Peripheral blood smear; Romanowsky stain; 400 by 400 pixels: 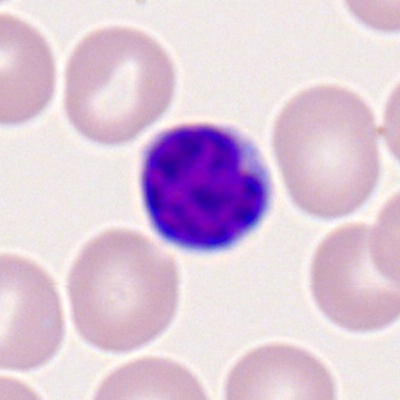
Cell at the center identified as a lymphocyte.